Bone marrow smear; brightfield, 40× oil-immersion objective; image size 250×250 — 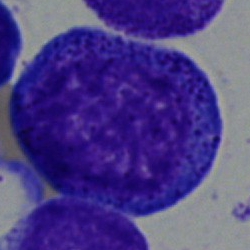Promyelocyte.